Cropped around one cell. Bone marrow aspirate smear.
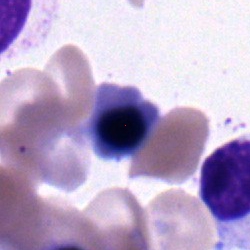
The classification is nucleated red cell.